Bone marrow aspirate smear — 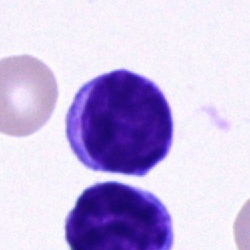Classification: lymphocyte.